40× oil immersion. Bone marrow smear:
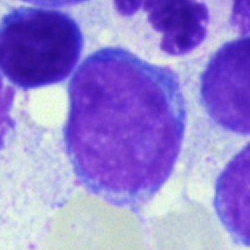This is a blast cell.